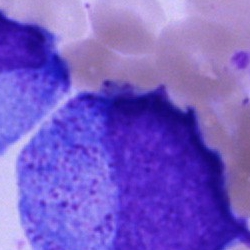
Q: What type of cell is this?
A: This is a promyelocyte.